May-Grünwald-Giemsa stain · bone marrow smear.
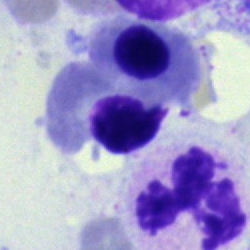{"cell_type": "nucleated red cell", "lineage": "erythroid"}